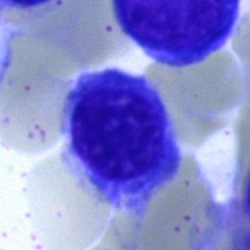
Bone marrow aspirate smear, cell at the center — nucleated red cell.